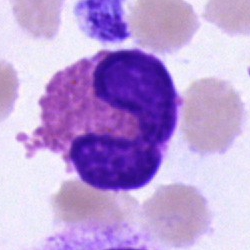

Classification — eosinophilic granulocyte.